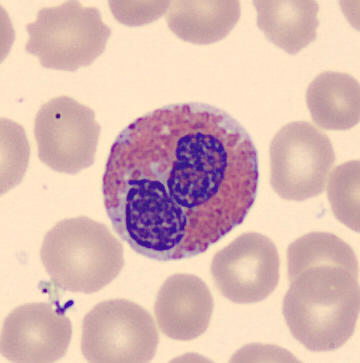 Specimen: peripheral blood smear.
Cell type: eosinophilic granulocyte.
Lineage: myeloid.